Peripheral blood film: 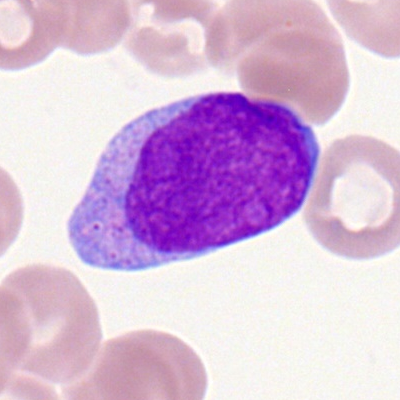
Cell — myeloblast.